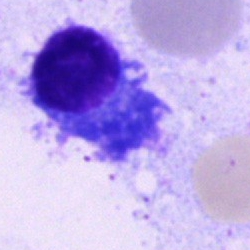
This is a plasma cell.